Bone marrow aspirate smear
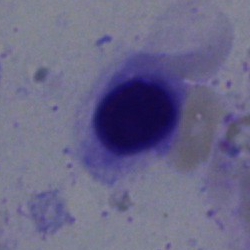

Morphological class = nucleated red cell.